Bone marrow aspirate smear · 40× objective, oil immersion — 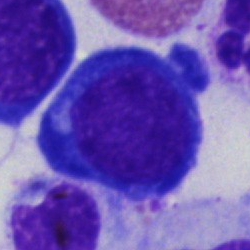Q: What type of cell is this?
A: This is a normoblast.